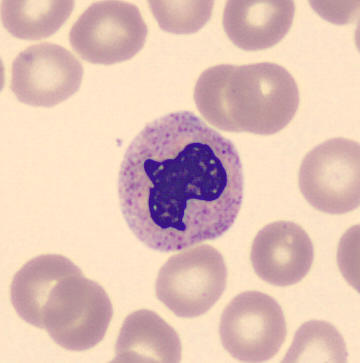

Cell at the center identified as a polymorphonuclear neutrophil.